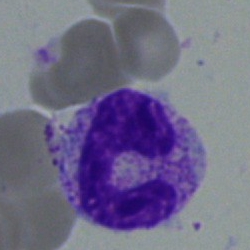Morphology consistent with a band neutrophil.